Bone marrow aspirate smear. 40× objective, oil immersion
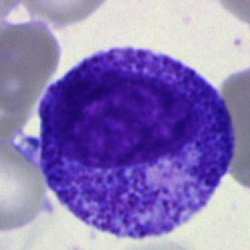
Progranulocyte.